Bone marrow smear. MGG-stained
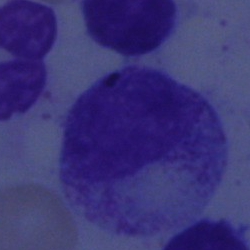
{"cell_type": "myelocyte", "lineage": "myeloid"}